Bone marrow smear — 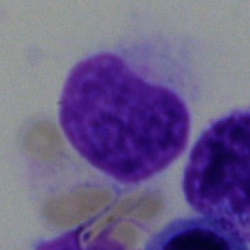

Hairy cell.